250×250 px. Bone marrow smear
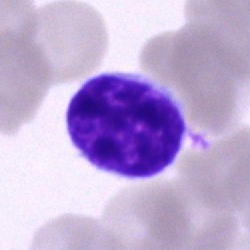

Lymphocyte.